Bone marrow smear. Cell of interest centered in the field — 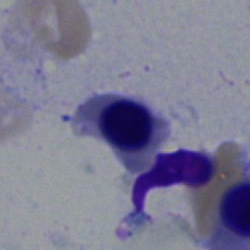 Classification: nucleated red blood cell.